Bone marrow smear
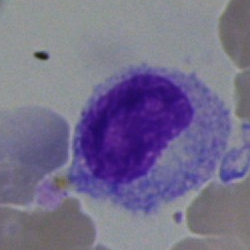

Morphology consistent with a myelocyte.